Bone marrow aspirate smear · single-cell crop
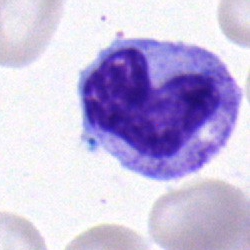The cell type is neutrophil (band).